Bone marrow aspirate smear.
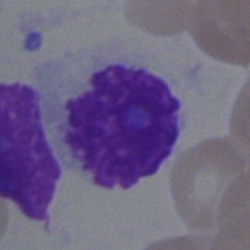The morphological class is artifact.